Bone marrow smear
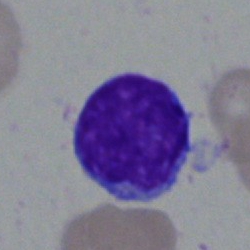
The classification is lymphocyte.